Bone marrow smear; cell of interest centered in the field; image size 250×250:
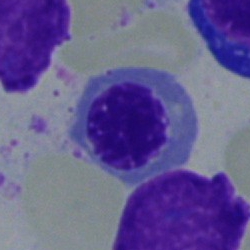 A nucleated red blood cell.